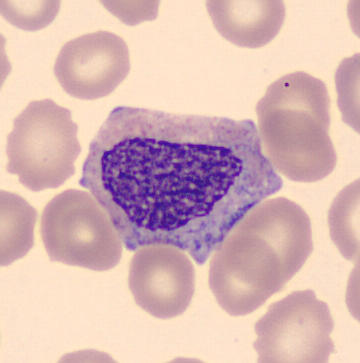
Specimen: peripheral blood film.
Classification: myelocyte.